Bone marrow aspirate smear. MGG-stained: 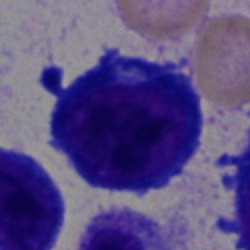

Cell type: pronormoblast.